Bone marrow aspirate smear; single-cell crop:
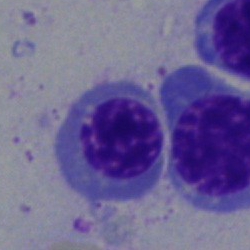Specimen: bone marrow smear.
Cell: erythroblast.
Lineage: erythroid.